Bone marrow aspirate smear · MGG-stained
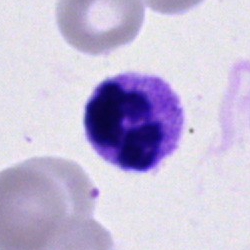 {"cell_type": "segmented neutrophil", "lineage": "myeloid"}